Bone marrow aspirate smear — 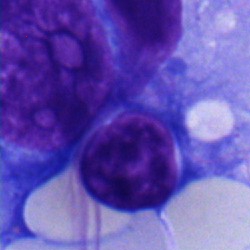 Impression → pronormoblast.